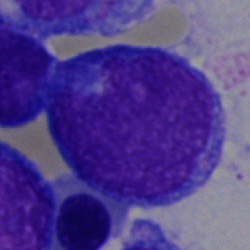Q: Identify the cell.
A: This is a blast cell.